Peripheral blood smear.
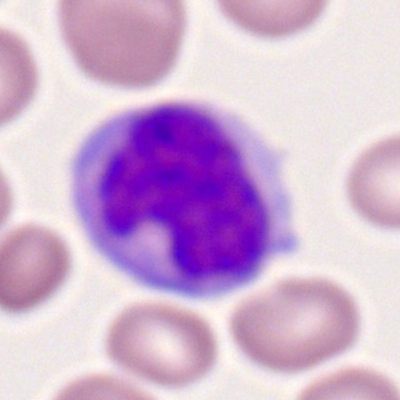Monocyte.